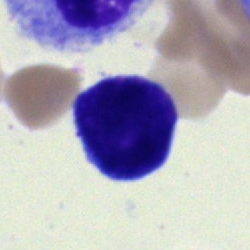
Morphological class: lymphocyte.